Bone marrow smear
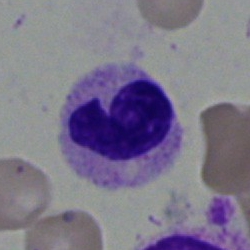Cell = neutrophil (band).